Single-cell crop. MGG-stained. Bone marrow aspirate smear — 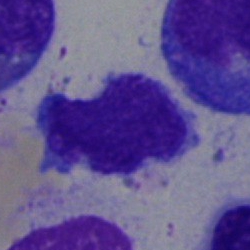

Cell type: lymphocyte.